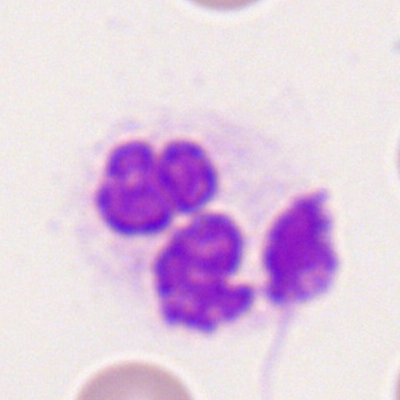Polymorphonuclear neutrophil.